Bone marrow aspirate smear; image size 250×250:
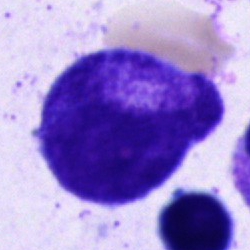

Specimen: bone marrow smear.
Cell: progranulocyte.
Lineage: myeloid.